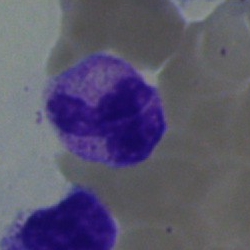Q: What is shown here?
A: This is a polymorphonuclear neutrophil.